Bone marrow aspirate smear: 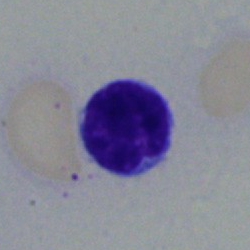Classification = lymphocyte.